Bone marrow smear:
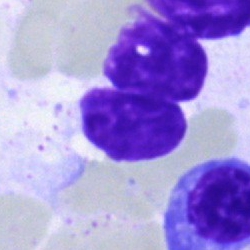

Morphology consistent with an artefact.